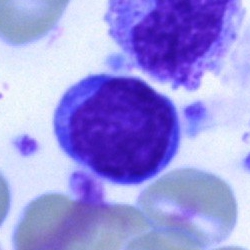

The cell shown is a lymphocyte.